Single-cell crop; May-Grünwald-Giemsa/Pappenheim stain; bone marrow smear.
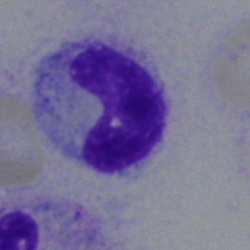 Q: What is shown here?
A: A band-form neutrophil.